Bone marrow smear.
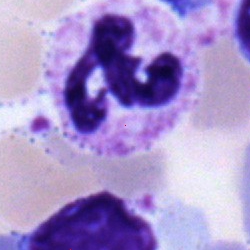

Q: What is the morphological classification of this cell?
A: It is a segmented neutrophil.